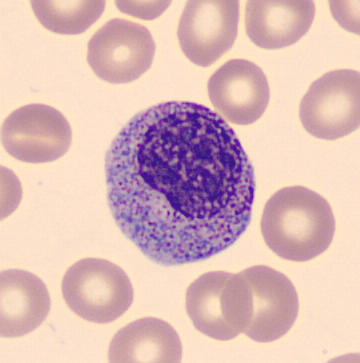
Q: What type of cell is this?
A: A myelocyte.

Image: Peripheral blood smear.